Bone marrow smear · 40× objective, oil immersion.
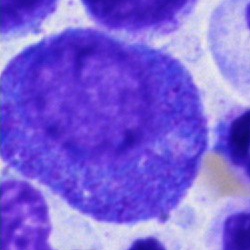
Morphological class — promyelocyte.